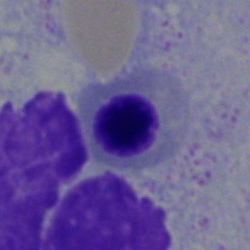Morphological class: normoblast.